Romanowsky-stained; peripheral blood smear; cell of interest centered in the field:
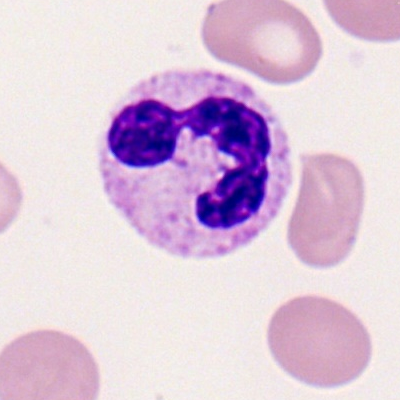 A segmented neutrophil.